250 by 250 pixels. Bone marrow smear — 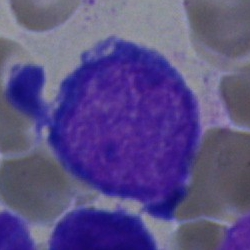 Normoblast.